Single-cell crop · bone marrow aspirate smear · image size 250×250: 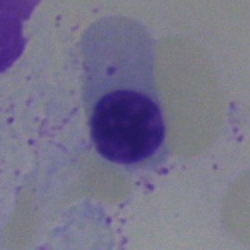
A nucleated red cell.